Bone marrow aspirate smear: 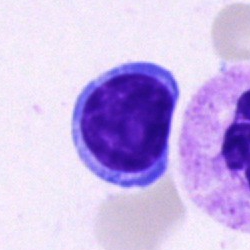
Morphology consistent with a lymphocyte.